Peripheral blood smear:
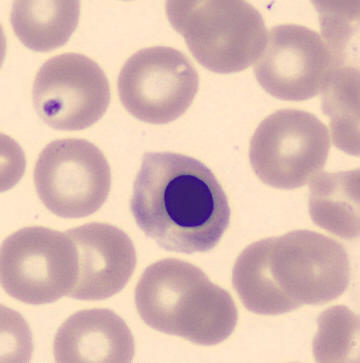 Normoblast.